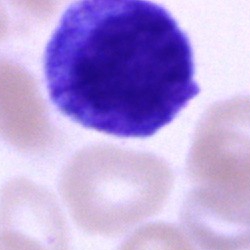Cell type = promyelocyte.